Bone marrow aspirate smear — 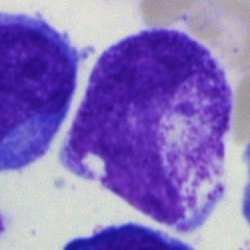The cell is metamyelocyte.